Peripheral blood smear — 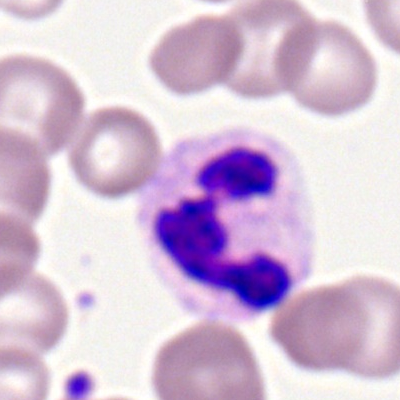
Cell at the center identified as a neutrophil (segmented).